Bone marrow aspirate smear · cropped around one cell — 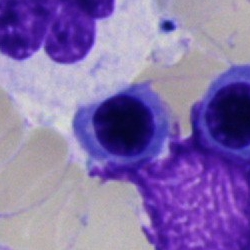 Nucleated red cell.